Peripheral blood smear:
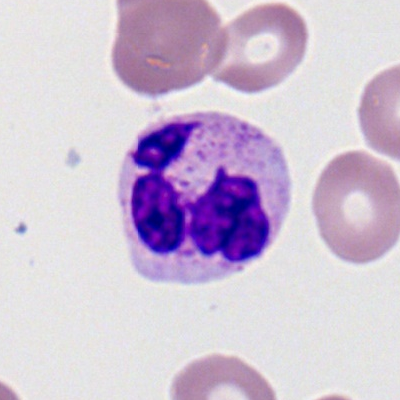 Morphology → neutrophil (segmented).